Bone marrow smear
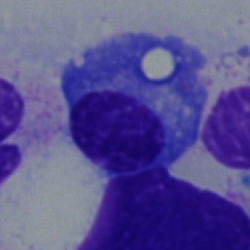 The morphological class is plasmacyte.